Bone marrow smear.
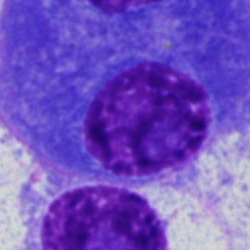 Specimen: bone marrow smear.
Classification: plasma cell.